40× objective, oil immersion; bone marrow smear; MGG-stained: 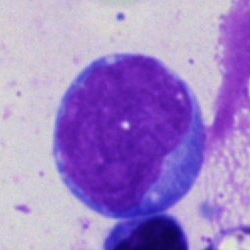 Q: What is the morphological classification of this cell?
A: Blast.